Bone marrow aspirate smear.
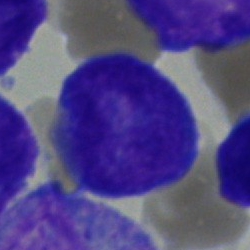 The cell type is blast.